Bone marrow smear: 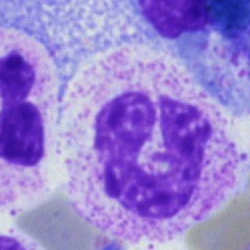

Impression — stab cell.